Bone marrow aspirate smear · 250 by 250 pixels.
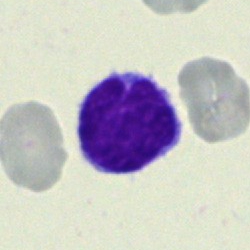Q: What type of cell is this?
A: A lymphocyte.